Bone marrow aspirate smear. Cropped around one cell: 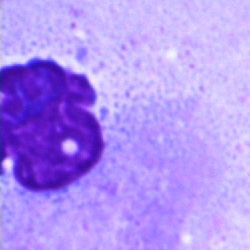
Morphology consistent with an artefact.